Bone marrow smear — 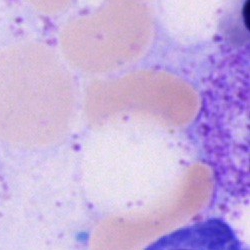

{"cell_type": "artefact"}